Cropped around one cell; bone marrow smear:
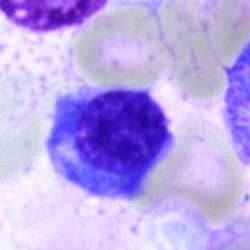 Specimen: bone marrow smear.
Morphological class: normoblast.